May-Grünwald-Giemsa/Pappenheim stain. Bone marrow smear: 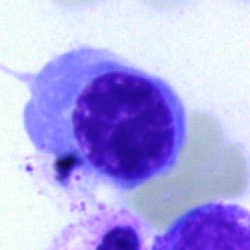
Q: What is shown here?
A: A normoblast.